Bone marrow smear; 250 by 250 pixels — 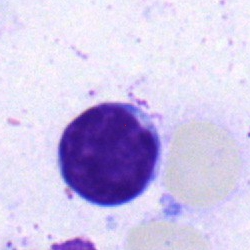

Q: Which cell type is shown here?
A: It is a lymphocyte.